Cropped around one cell · bone marrow smear.
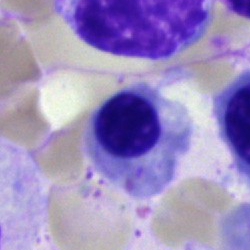

Cell type: normoblast.